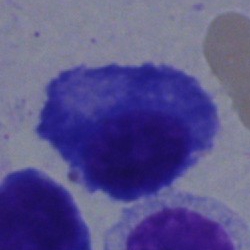

Classification = plasmacyte.